Bone marrow aspirate smear.
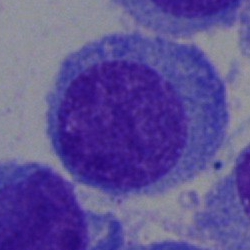
Plasma cell.